Bone marrow aspirate smear. 250 by 250 pixels
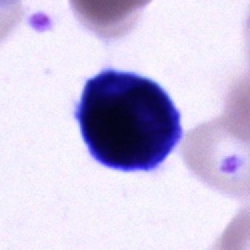
Specimen: bone marrow aspirate smear.
Morphological class: unidentifiable cell.